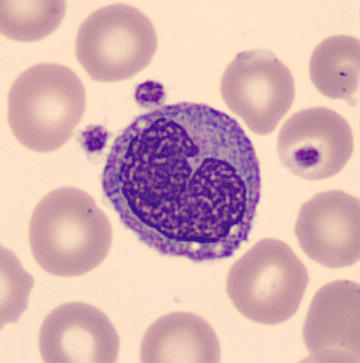
Acquisition: Automated cell imaging (CellaVision DM96); peripheral blood film; 360 by 363 pixels.
This is a monocyte.